Bone marrow aspirate smear.
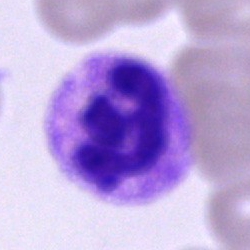Morphological class — neutrophil (segmented).